Bone marrow aspirate smear
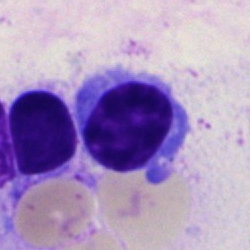
Classification = lymphocyte.